250×250; bone marrow smear.
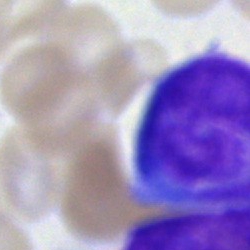Blast.